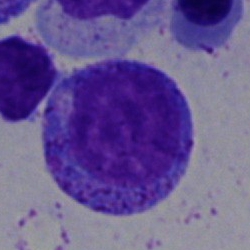
Morphology — progranulocyte.